Bone marrow smear · brightfield, 40× oil-immersion objective — 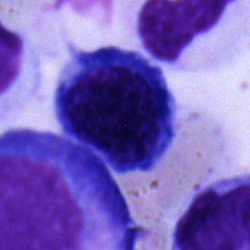

Q: What type of cell is this?
A: Erythroblast.